250×250 · bone marrow smear · field centered on one cell
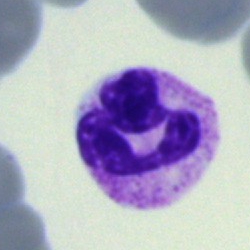

The classification is segmented neutrophil.